Peripheral blood smear:
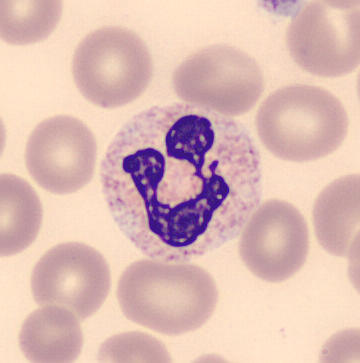

Cell at the center identified as a polymorphonuclear neutrophil.